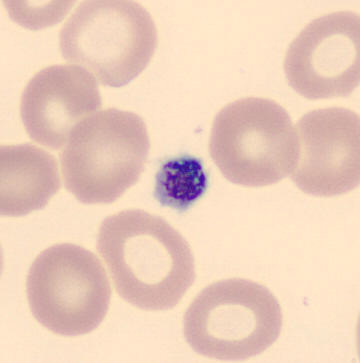
Preparation: Peripheral blood smear. Identified as a platelet (thrombocyte).